Bone marrow smear. Single-cell crop: 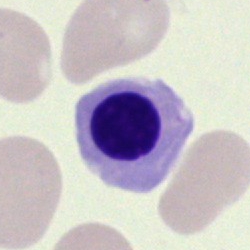
The cell shown is a normoblast.